250 by 250 pixels; bone marrow aspirate smear — 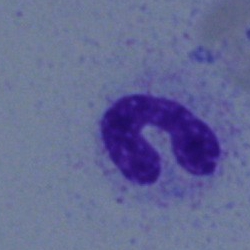
Cell at the center identified as a band-form neutrophil.